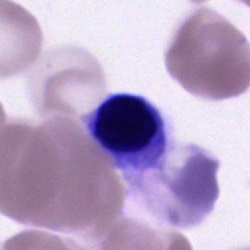Cell: nucleated red cell.